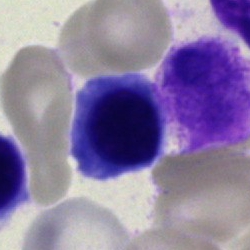
Cell: normoblast.